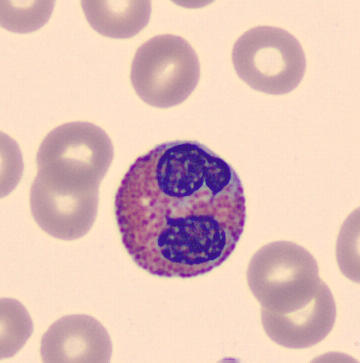
Q: What cell is this?
A: Eosinophilic granulocyte.
Peripheral blood film.